Bone marrow aspirate smear:
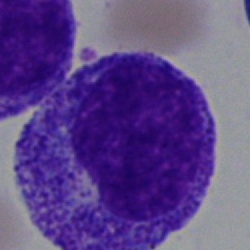Cell = progranulocyte.